May-Grünwald-Giemsa/Pappenheim stain · cropped around one cell · bone marrow aspirate smear
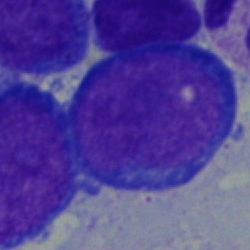
Q: What is the morphological classification of this cell?
A: It is a proerythroblast.